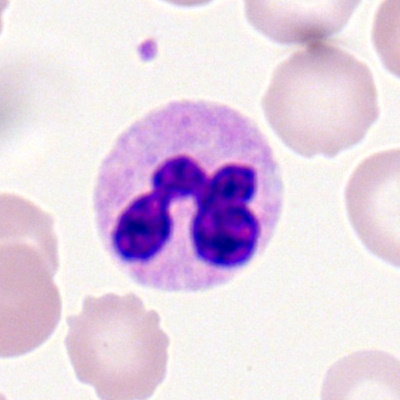 Cell — neutrophil (segmented).